Romanowsky-stained; peripheral blood smear; image size 400×400 — 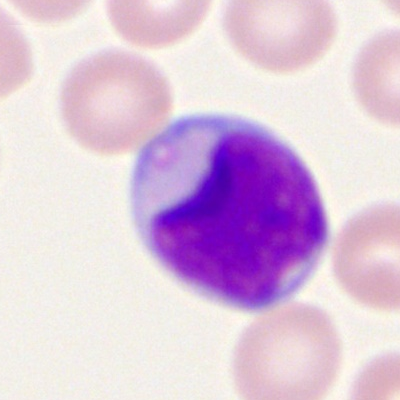Morphology — myeloid blast.